Bone marrow smear:
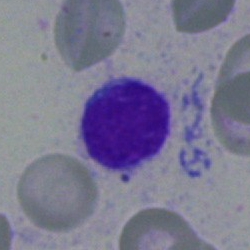
Cell type — lymphocyte.